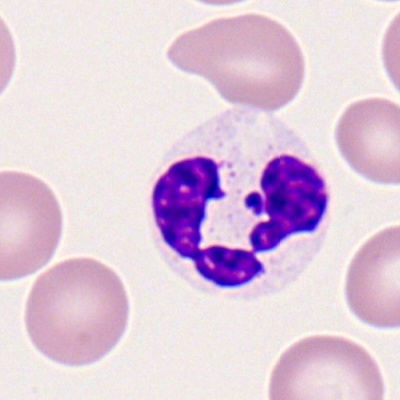 Classification: polymorphonuclear neutrophil.